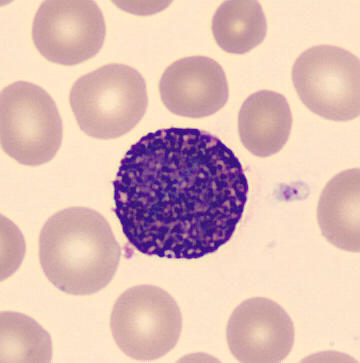
Image: Peripheral blood smear.
Cell type = basophilic granulocyte.